Bone marrow smear: 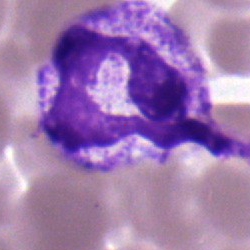
Showing a segmented neutrophil.